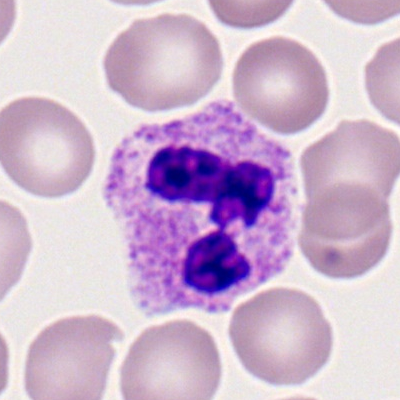Cell = segmented neutrophil.